Peripheral blood smear
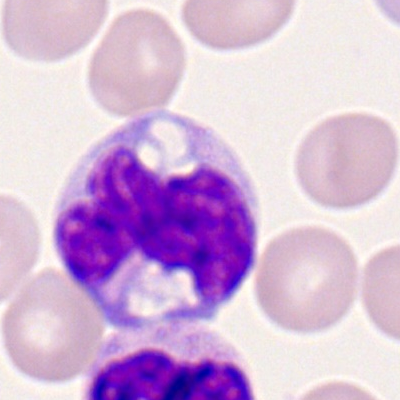
Cell at the center identified as a monocyte.